Peripheral blood film.
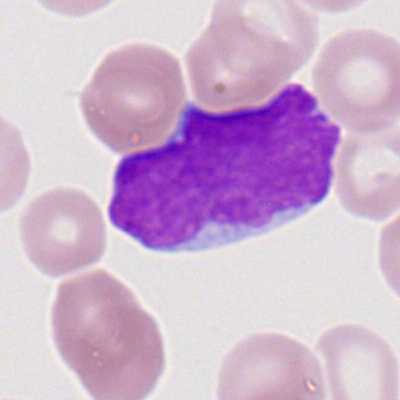 Morphology consistent with a myeloid blast.